Image size 250×250 · bone marrow aspirate smear: 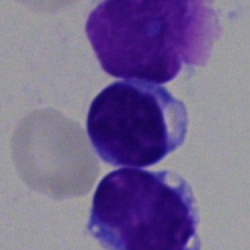Classification = lymphocyte.